40× oil immersion; cell of interest centered in the field; bone marrow smear:
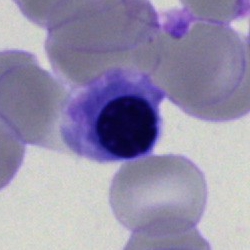

{"cell_type": "nucleated red cell", "lineage": "erythroid"}